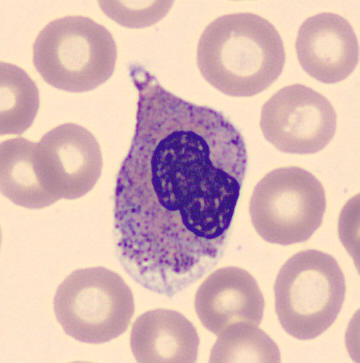
Cell = metamyelocyte.